Bone marrow smear — 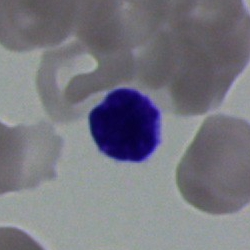Q: What is shown here?
A: A lymphocyte.